Image size 250×250 · bone marrow smear · brightfield microscopy, 40× oil immersion — 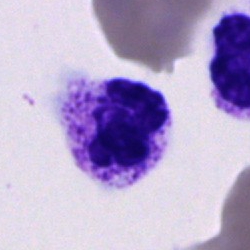

Cell — segmented neutrophil.